Cell of interest centered in the field · bone marrow smear.
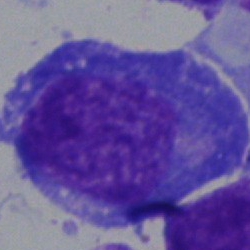

Classification — promyelocyte.